Bone marrow smear. Image size 250×250.
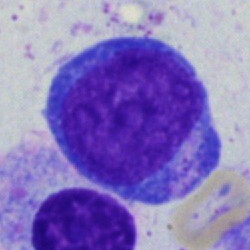

Morphological class: progranulocyte.